40× oil immersion · bone marrow aspirate smear: 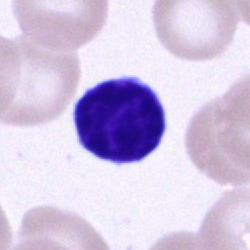

This is a lymphocyte.